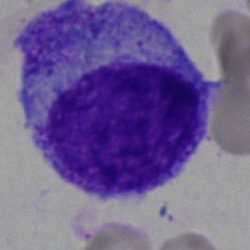 Impression — myelocyte.